Single-cell crop · bone marrow smear · brightfield, 40× oil-immersion objective
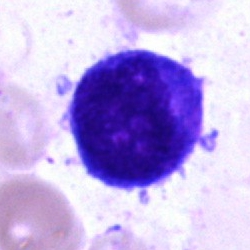Impression — blast.